250 by 250 pixels; bone marrow aspirate smear.
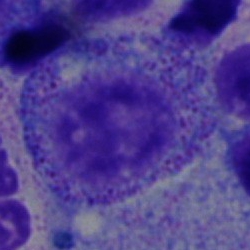Specimen: bone marrow aspirate smear.
Cell type: progranulocyte.